May-Grünwald-Giemsa stain. 40× objective, oil immersion. Bone marrow smear
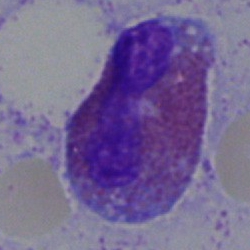
An eosinophil.